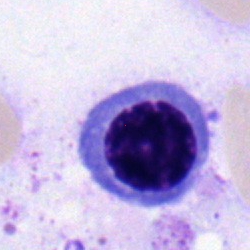Specimen: bone marrow smear.
Cell: nucleated red blood cell.
Lineage: erythroid.